Bone marrow smear
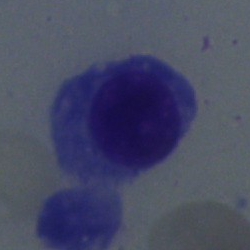

Specimen: bone marrow aspirate smear.
Cell type: plasmacyte.